MGG-stained; bone marrow aspirate smear.
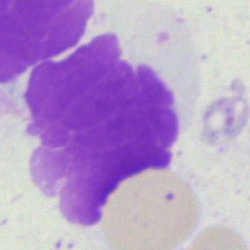Showing an artefact.